Bone marrow aspirate smear — 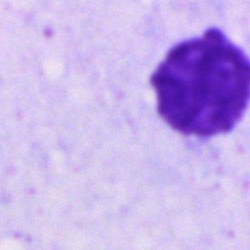Morphology consistent with an artifact.